Bone marrow smear.
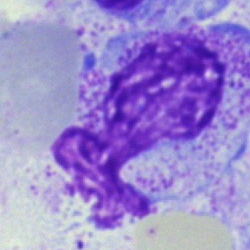 Morphological class — artefact.